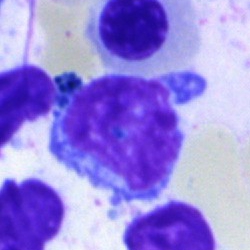Showing a lymphocyte.